Bone marrow smear · 250 by 250 pixels:
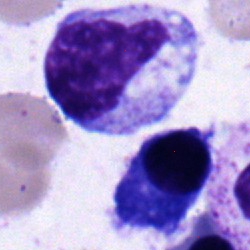Morphology consistent with a myelocyte.